250 by 250 pixels. Bone marrow aspirate smear
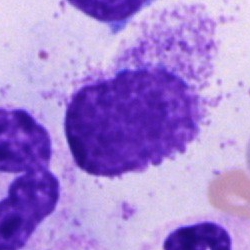

Classification — artefact.